MGG-stained · bone marrow smear
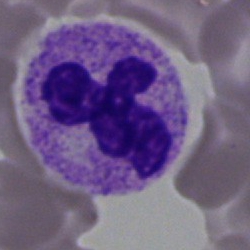This is a segmented neutrophil.